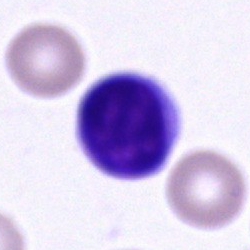

A lymphocyte on a bone marrow smear.